Bone marrow smear.
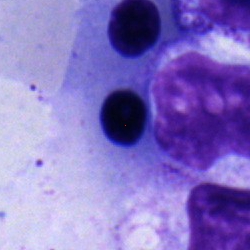

Normoblast.